Bone marrow aspirate smear; May-Grünwald-Giemsa/Pappenheim stain:
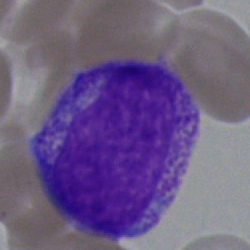

Q: What is the morphological classification of this cell?
A: It is a myelocyte.